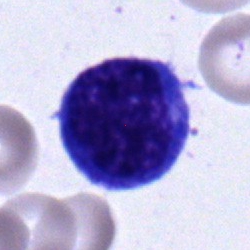

Lymphocyte.